Bone marrow aspirate smear. 250×250. MGG-stained:
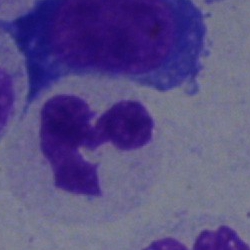

Showing a polymorphonuclear neutrophil.